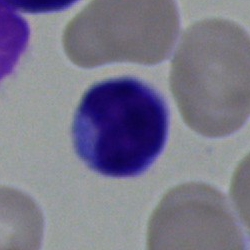 Specimen: bone marrow aspirate smear.
Cell type: lymphocyte.
Lineage: lymphoid.